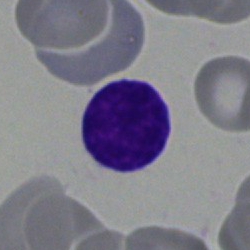
{"cell_type": "lymphocyte", "lineage": "lymphoid"}